Cropped around one cell; Pappenheim-stained; bone marrow smear.
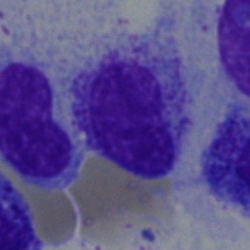Showing a myelocyte.